Peripheral blood smear.
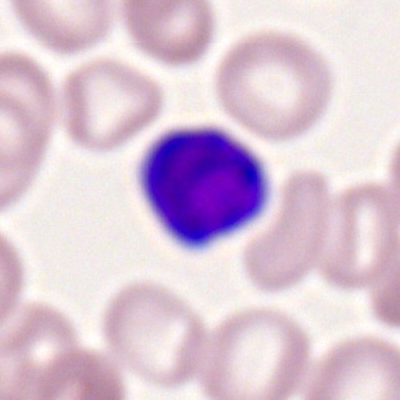 {"cell_type": "typical lymphocyte", "lineage": "lymphoid"}